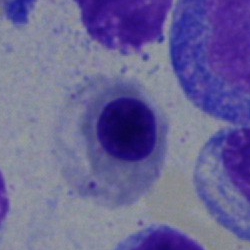Q: Identify the cell.
A: This is an erythroblast.